Bone marrow aspirate smear — 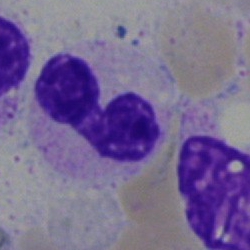
Classification = neutrophil (segmented).